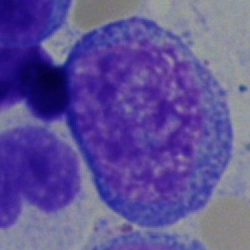
{"cell_type": "blast"}